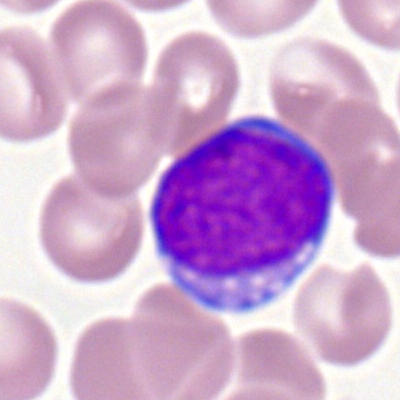Morphological class = myeloblast.